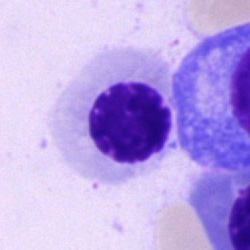{"cell_type": "erythroblast"}